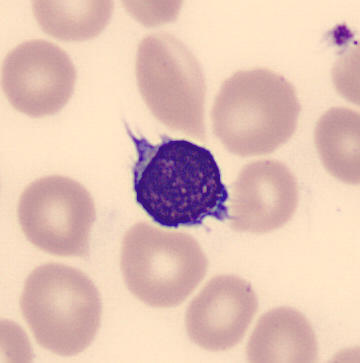
{"cell_type": "lymphocyte"}